250×250 px. Bone marrow aspirate smear: 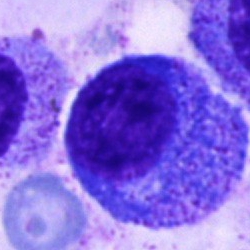

{"cell_type": "promyelocyte", "lineage": "myeloid"}